Bone marrow smear.
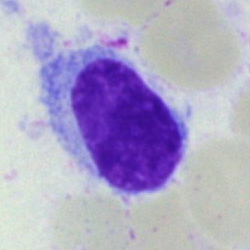Showing a hairy cell.